Peripheral blood smear — 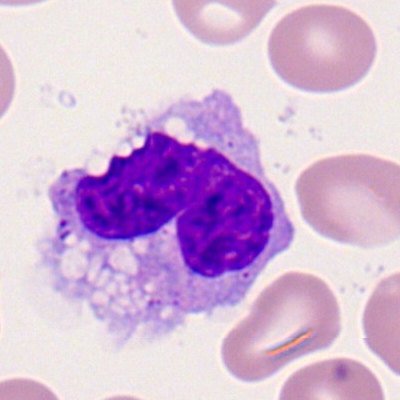

Specimen: peripheral blood smear.
Cell: monocyte.
Lineage: myeloid.